Peripheral blood smear:
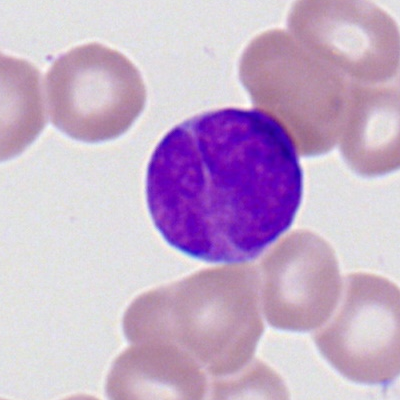 {"cell_type": "myeloblast"}